Peripheral blood smear:
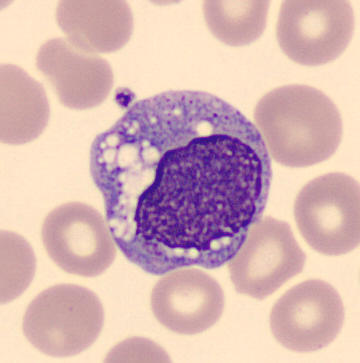{"cell_type": "monocyte"}